Bone marrow aspirate smear
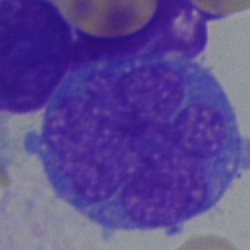

Specimen: bone marrow smear.
Classification: monocyte.
Lineage: myeloid.